40× oil immersion; bone marrow smear: 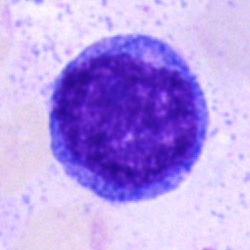
Morphological class = blast.